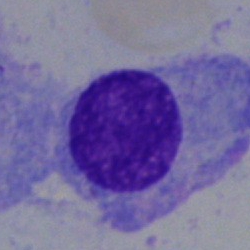
Morphological class — plasma cell.